Peripheral blood film.
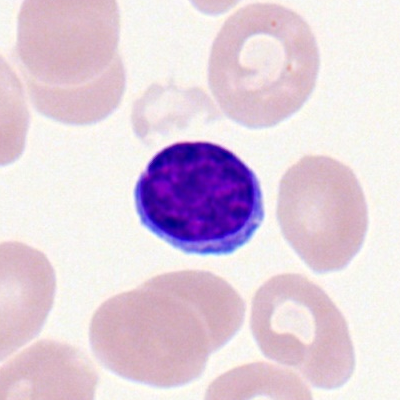
Cell type = typical lymphocyte.